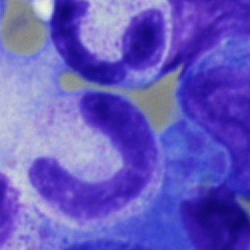 Morphology → neutrophil (band).